Bone marrow smear:
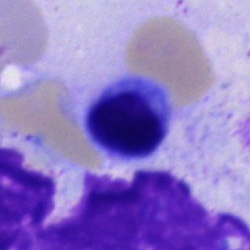Classification — lymphocyte.